Cropped around one cell · 40× oil immersion · bone marrow aspirate smear — 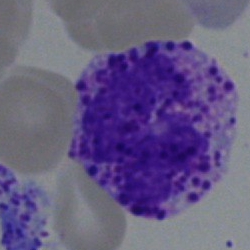Morphological class = basophilic granulocyte.